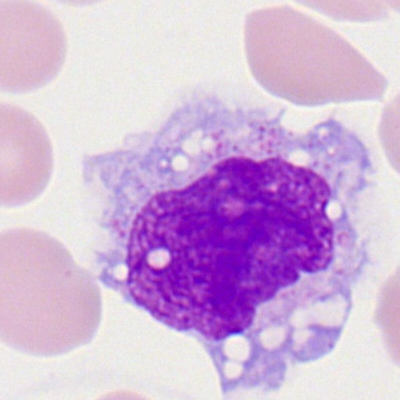 The classification is monocyte.